Bone marrow aspirate smear · brightfield, 40× oil-immersion objective: 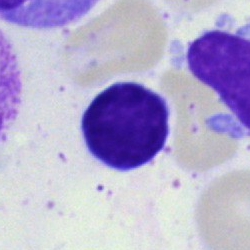A lymphocyte.